Bone marrow aspirate smear; 40× oil immersion; 250×250 — 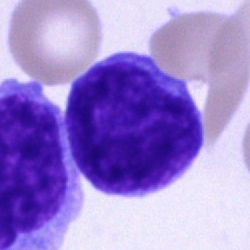

Cell = blast cell.